250×250 px. Bone marrow aspirate smear.
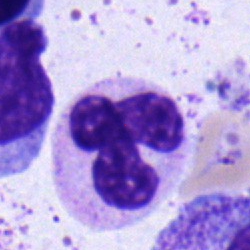Morphology consistent with a polymorphonuclear neutrophil.